MGG-stained; field centered on one cell; bone marrow aspirate smear
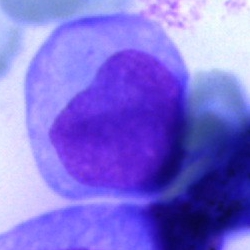A blast cell.